Bone marrow smear
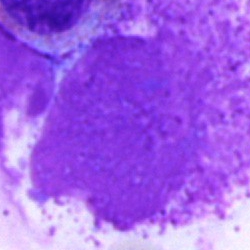An artefact.